Bone marrow aspirate smear: 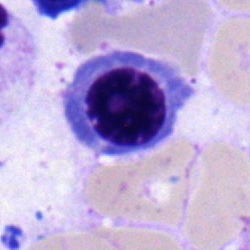 The cell type is nucleated red cell.